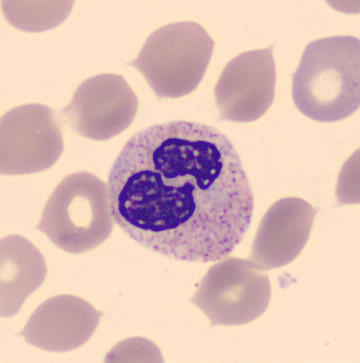The cell shown is a segmented neutrophil.

Acquisition: Peripheral blood smear.